Peripheral blood smear.
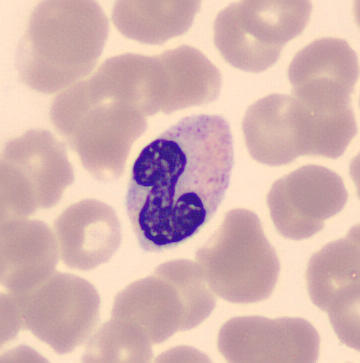This is a stab cell.